Bone marrow aspirate smear — 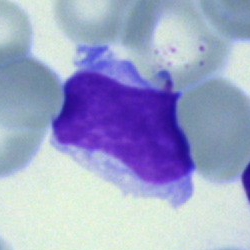
Cell: lymphocyte.